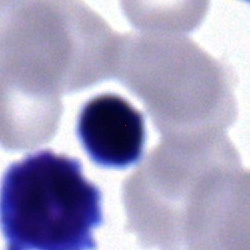Impression → lymphocyte.